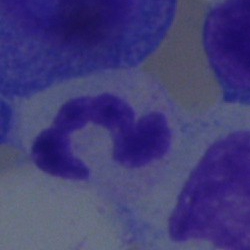
The cell shown is a polymorphonuclear neutrophil.